Peripheral blood film · Romanowsky-stained — 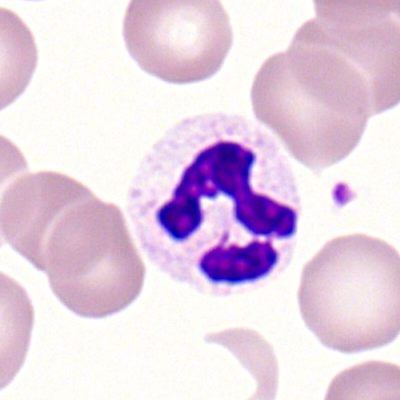Showing a neutrophil (segmented).